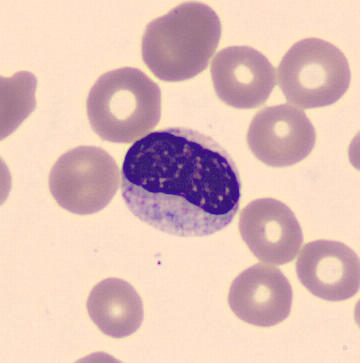
Cropped around one cell; MGG-stained; peripheral blood smear.
Showing a metamyelocyte.